Bone marrow smear — 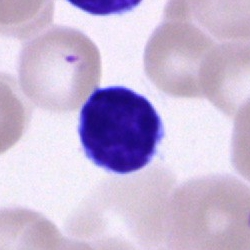

Cell = lymphocyte.